Bone marrow aspirate smear; 40× objective, oil immersion; 250×250 px:
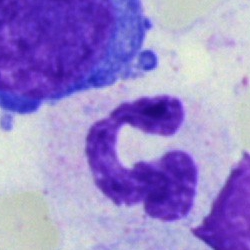
Specimen: bone marrow smear.
Morphological class: neutrophil (segmented).